Bone marrow aspirate smear:
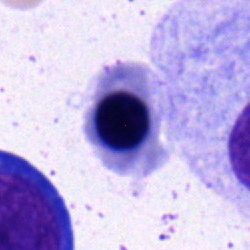 Q: What is the morphological classification of this cell?
A: Nucleated red blood cell.